Bone marrow smear
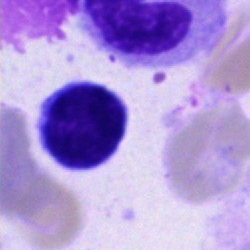 A lymphocyte.